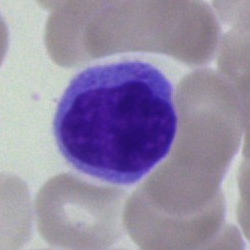 Q: What cell is this?
A: Lymphocyte.